40× oil immersion; bone marrow smear.
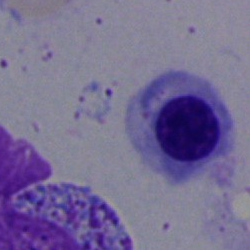

This is a nucleated red cell.